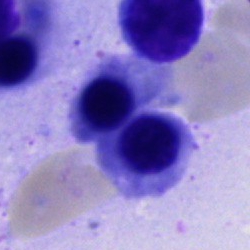 Showing a nucleated red cell.